Bone marrow smear. Brightfield microscopy, 40× oil immersion. Cell of interest centered in the field: 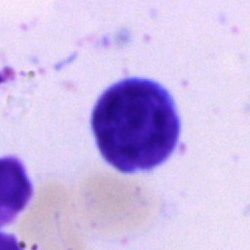

Morphology — lymphocyte.